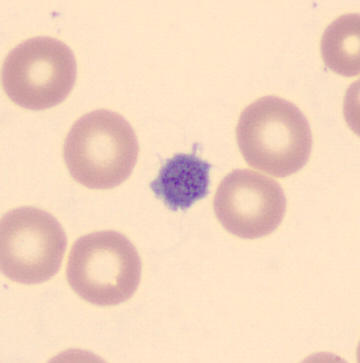MGG stain; peripheral blood film; 360×363 px.
The morphological class is thrombocyte.